Peripheral blood smear:
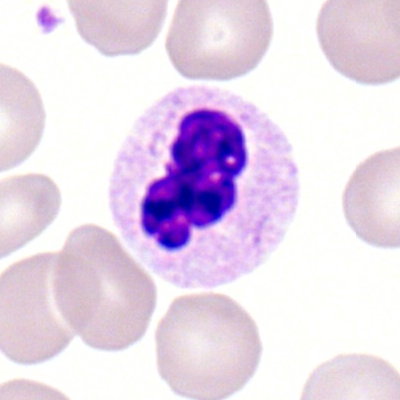

Classification = segmented neutrophil.